Bone marrow aspirate smear. 40× objective, oil immersion.
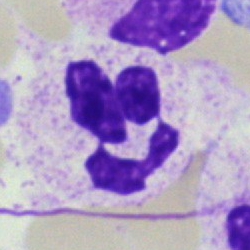 Morphological class — segmented neutrophil.